Bone marrow smear; 250×250 — 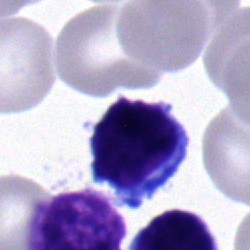

{"cell_type": "lymphocyte"}